Bone marrow smear; image size 250×250; brightfield, 40× oil-immersion objective:
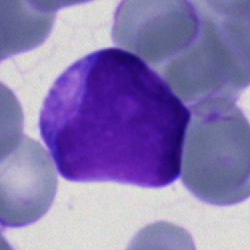

Showing a blast.